Single-cell crop; bone marrow smear: 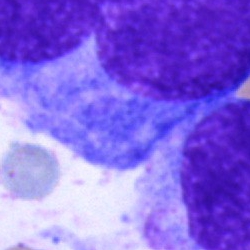

Morphology consistent with an artifact.